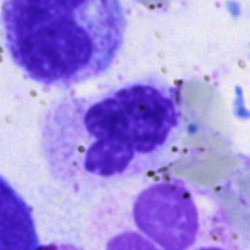 Q: Identify the cell.
A: A polymorphonuclear neutrophil.